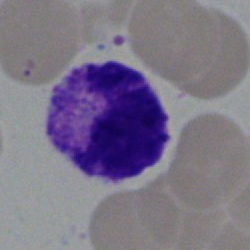Cell at the center identified as a basophil.